Bone marrow smear:
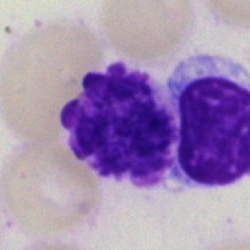 The cell shown is an artifact.